MGG-stained · bone marrow aspirate smear:
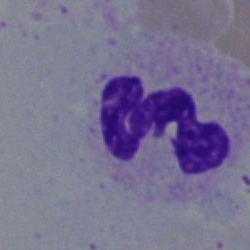

Morphology → segmented neutrophil.